Bone marrow smear
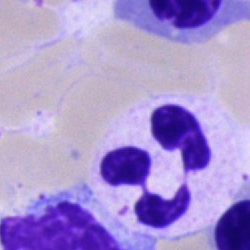Morphology — neutrophil (segmented).